Bone marrow smear — 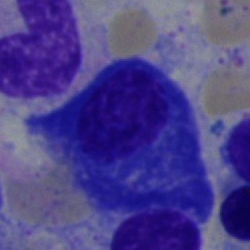
{"cell_type": "plasma cell"}